Bone marrow aspirate smear.
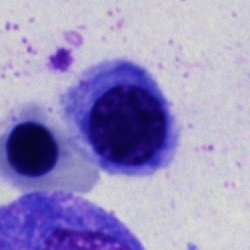

Specimen: bone marrow aspirate smear.
Morphological class: normoblast.
Lineage: erythroid.